Cell of interest centered in the field · bone marrow smear.
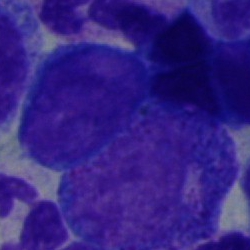Morphology — proerythroblast.